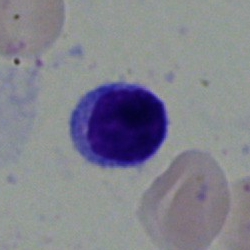A lymphocyte.